Peripheral blood film: 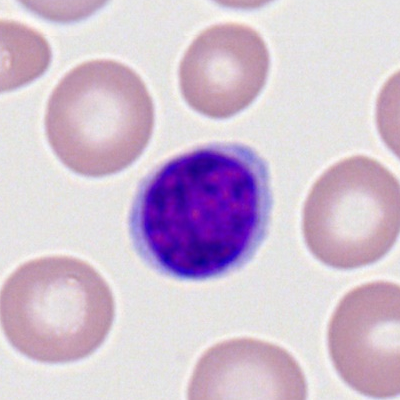 This is a typical lymphocyte.